Cropped around one cell; May-Grünwald-Giemsa/Pappenheim stain; bone marrow smear.
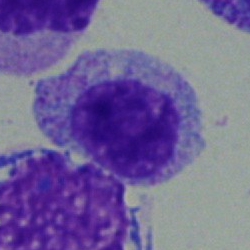 Cell = myelocyte.